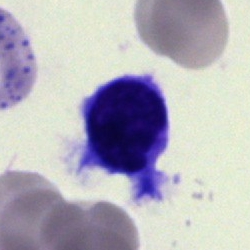Q: What type of cell is this?
A: It is a lymphocyte.